Bone marrow smear.
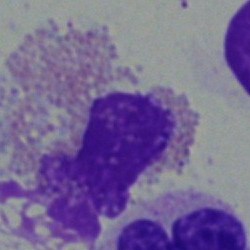Specimen: bone marrow smear.
Classification: eosinophilic granulocyte.